Bone marrow aspirate smear; cell of interest centered in the field
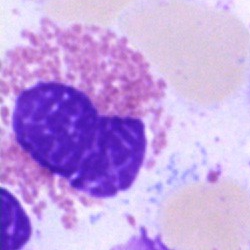The cell type is eosinophilic granulocyte.